Bone marrow aspirate smear.
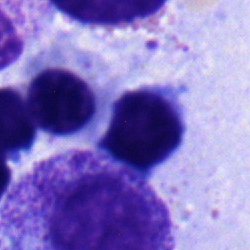
Morphology → lymphocyte.